Bone marrow aspirate smear.
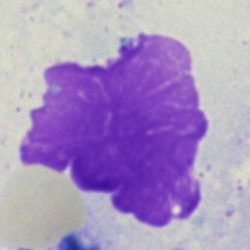Morphology — artifact.